Peripheral blood film. 400×400 px.
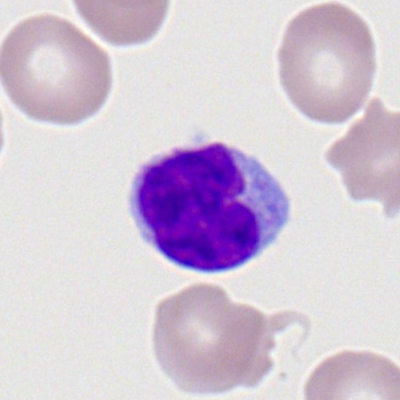
Cell at the center identified as a typical lymphocyte.